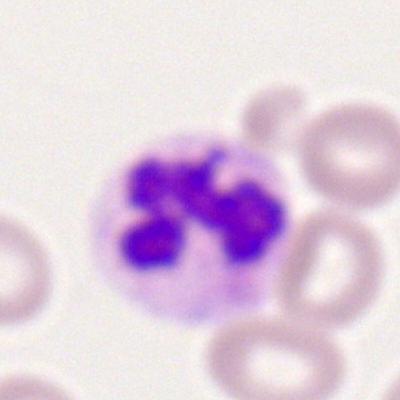
Specimen: peripheral blood film.
Cell type: segmented neutrophil.
Lineage: myeloid.